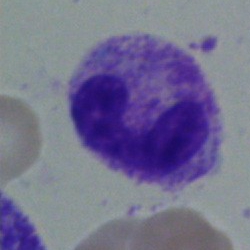

Specimen: bone marrow smear.
Cell type: neutrophil (band).
Lineage: myeloid.